Bone marrow smear.
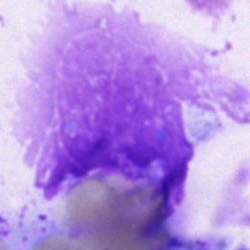An artifact.